Cropped around one cell; bone marrow aspirate smear
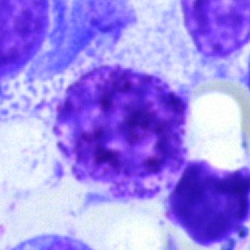The classification is artefact.